Bone marrow smear: 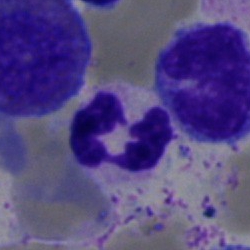
Polymorphonuclear neutrophil.